Bone marrow aspirate smear
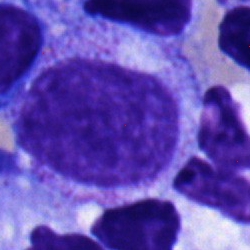Cell = metamyelocyte.